250×250 · bone marrow smear — 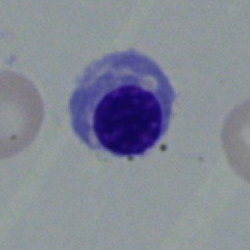 Cell type — nucleated red cell.